Bone marrow smear; May-Grünwald-Giemsa stain:
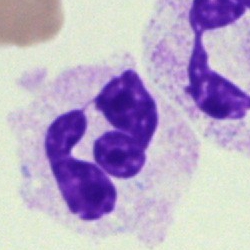 Cell at the center identified as a neutrophil (segmented).